Bone marrow aspirate smear · single-cell crop · image size 250×250 — 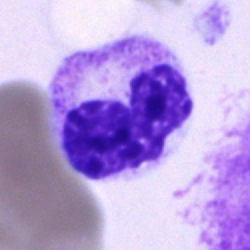{"cell_type": "neutrophil (segmented)", "lineage": "myeloid"}